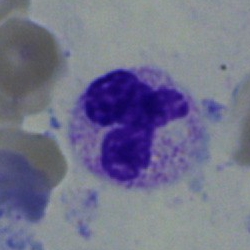 Showing a segmented neutrophil.